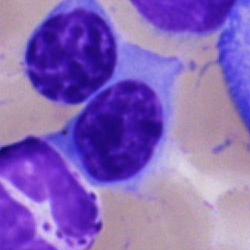

Cell — nucleated red cell.